Bone marrow smear
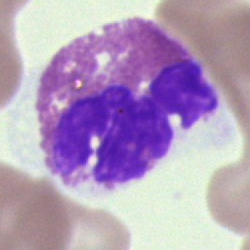 Q: What is shown here?
A: An eosinophil.